Pappenheim-stained · field centered on one cell · bone marrow smear
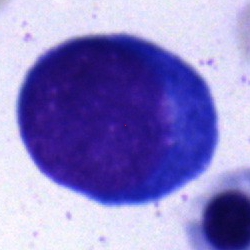 Specimen: bone marrow aspirate smear.
Morphological class: pronormoblast.
Lineage: erythroid.